Bone marrow smear
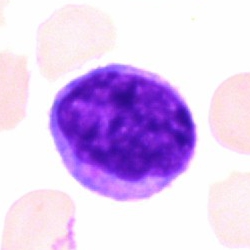
Specimen: bone marrow aspirate smear.
Cell: plasma cell.